100× objective, oil immersion · single-cell crop · peripheral blood film:
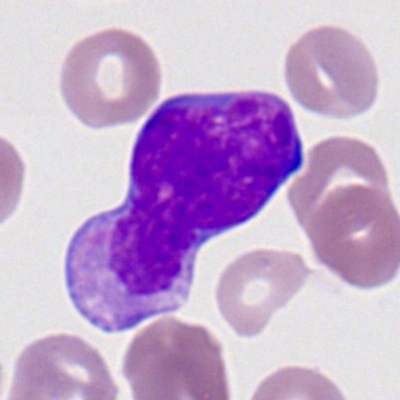
{"cell_type": "myeloblast", "lineage": "myeloid"}